Bone marrow smear.
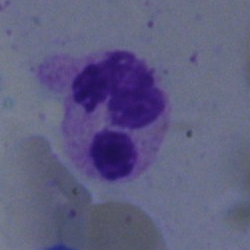 Cell = polymorphonuclear neutrophil.